Bone marrow aspirate smear.
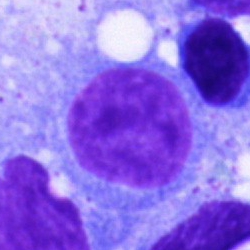
A blast.